Cropped around one cell. May-Grünwald-Giemsa/Pappenheim stain. Bone marrow smear: 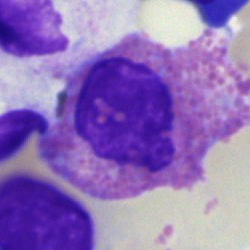The cell shown is an eosinophilic granulocyte.